Cropped around one cell; bone marrow smear; 250×250
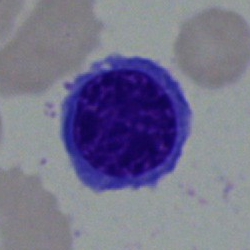

This is a nucleated red cell.